Bone marrow aspirate smear:
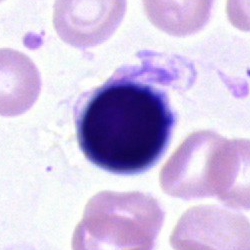The classification is lymphocyte.